Bone marrow smear. MGG-stained
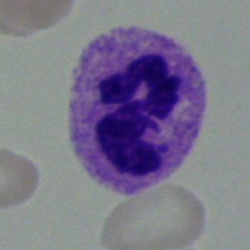Classification = polymorphonuclear neutrophil.